Bone marrow aspirate smear
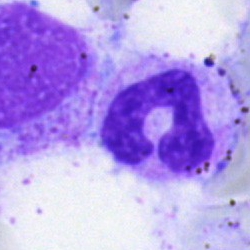
Cell at the center identified as a neutrophil (segmented).